Bone marrow smear.
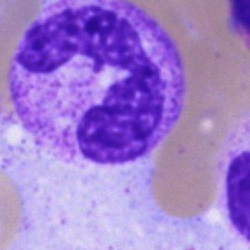

Q: What is the morphological classification of this cell?
A: A polymorphonuclear neutrophil.